Image size 250×250 · bone marrow aspirate smear: 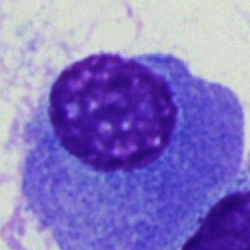 Cell: plasmacyte.